Bone marrow smear: 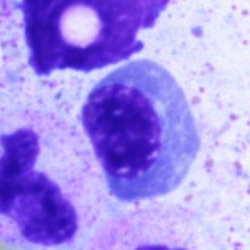
This is a nucleated red cell.